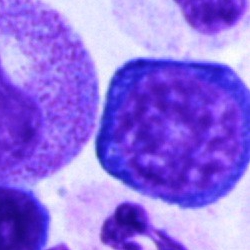
The cell is erythroblast.